Bone marrow smear.
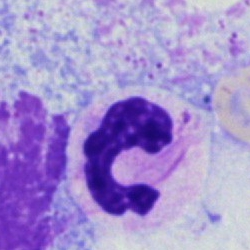 Impression — neutrophil (segmented).